Peripheral blood film; 400×400; single-cell crop:
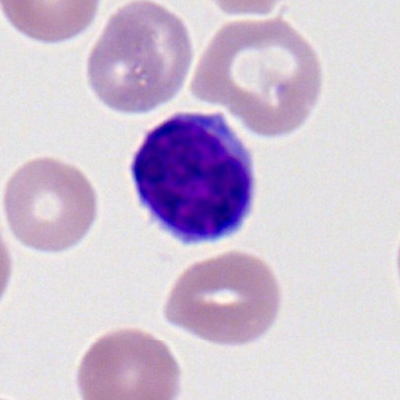

Morphology — typical lymphocyte.